Peripheral blood smear; 400 by 400 pixels; Romanowsky stain: 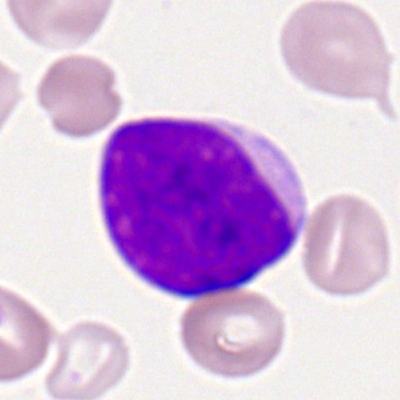Classification = myeloid blast.